Peripheral blood film · field centered on one cell.
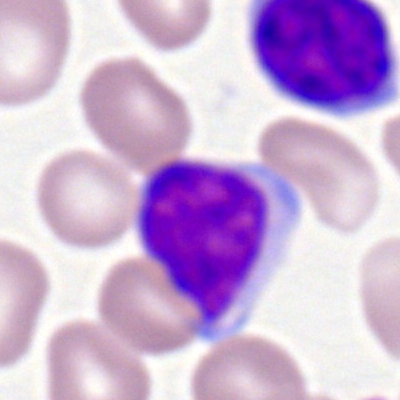
The cell type is typical lymphocyte.